Peripheral blood film.
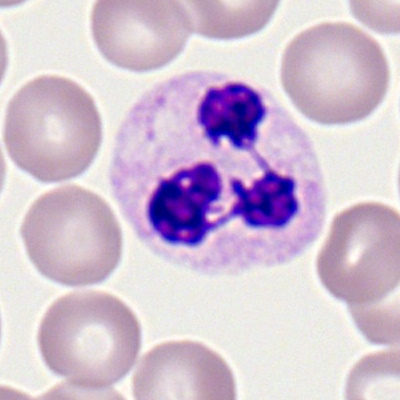This is a neutrophil (segmented).